Bone marrow aspirate smear.
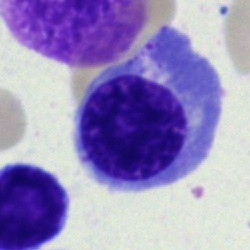
An erythroblast.